Cropped around one cell. MGG-stained. Bone marrow smear.
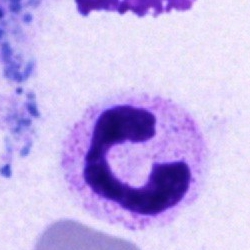

A segmented neutrophil.